Bone marrow aspirate smear: 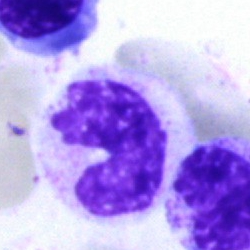 Q: What is shown here?
A: This is a band-form neutrophil.